Bone marrow aspirate smear.
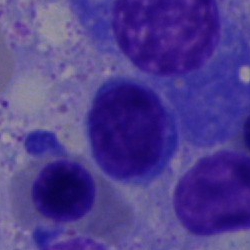
The cell shown is a lymphocyte.